Bone marrow smear: 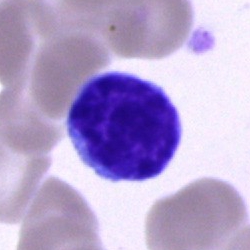 Morphology — lymphocyte.